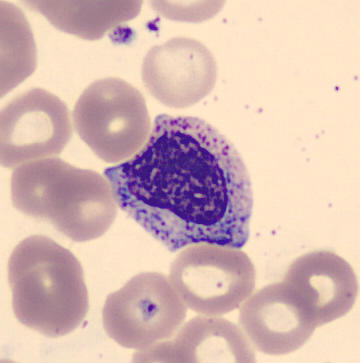

{"cell_type": "metamyelocyte"}